Single-cell crop. Bone marrow smear. 40× objective, oil immersion: 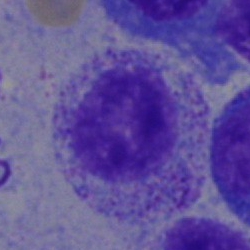
{"cell_type": "myelocyte", "lineage": "myeloid"}